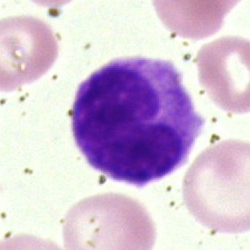 Specimen: bone marrow smear.
Classification: monocyte.